250 by 250 pixels; bone marrow aspirate smear; MGG-stained: 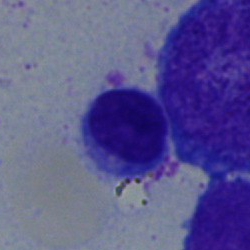 {"cell_type": "lymphocyte", "lineage": "lymphoid"}